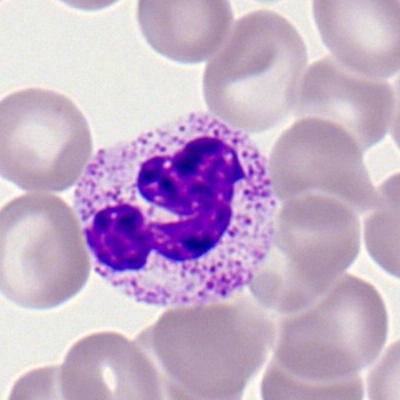

Cell type = segmented neutrophil.